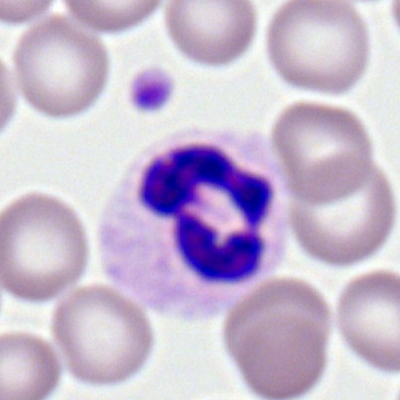Q: Identify the cell.
A: It is a polymorphonuclear neutrophil.